Bone marrow aspirate smear
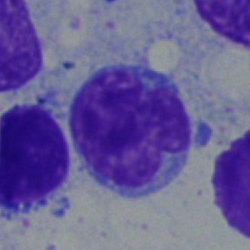Specimen: bone marrow smear.
Morphological class: lymphocyte.